Bone marrow aspirate smear:
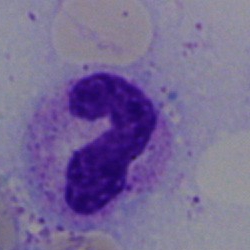Morphological class: stab cell.